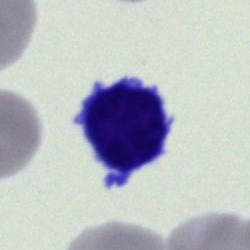 Q: What type of cell is this?
A: It is an unidentifiable cell.